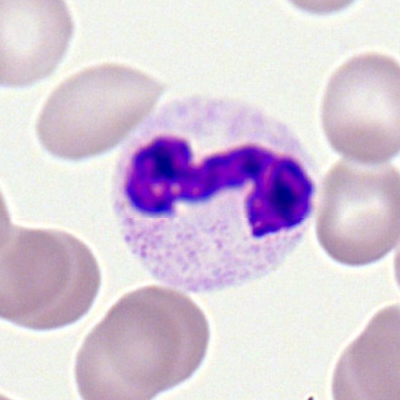

Peripheral blood smear showing a polymorphonuclear neutrophil.